Bone marrow aspirate smear.
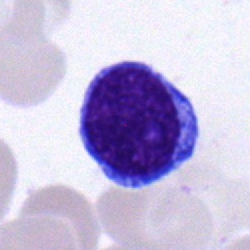
Q: What type of cell is this?
A: This is a lymphocyte.